Bone marrow smear · image size 250×250 — 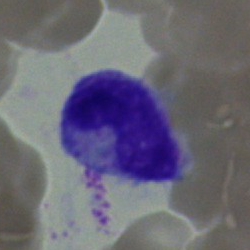

Q: What is shown here?
A: This is a metamyelocyte.